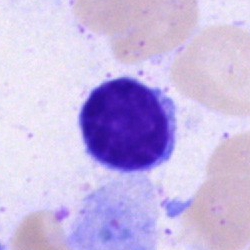 Specimen: bone marrow aspirate smear.
Cell: lymphocyte.